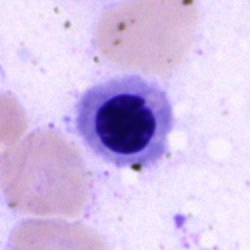 Q: Which cell type is shown here?
A: This is a normoblast.